Bone marrow aspirate smear.
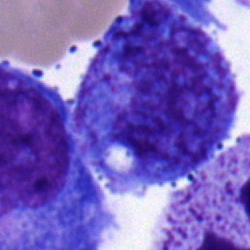 Cell: promyelocyte.